Bone marrow aspirate smear. Image size 250×250. 40× objective, oil immersion:
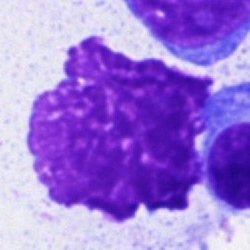An artefact.